Bone marrow smear; single-cell crop:
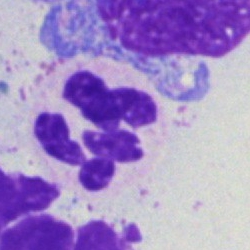

Q: What type of cell is this?
A: Segmented neutrophil.